Bone marrow aspirate smear; 40× oil immersion:
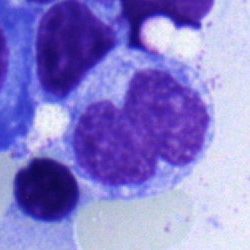 Morphology → monocyte.